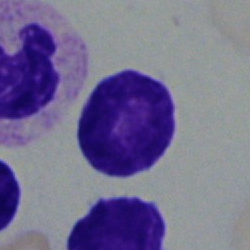 Lymphocyte.